Bone marrow aspirate smear:
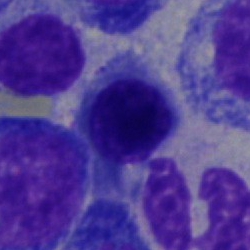

Cell type = erythroblast.